Bone marrow aspirate smear
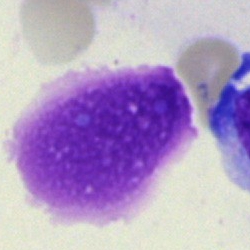Cell type: artifact.